40× oil immersion; bone marrow aspirate smear:
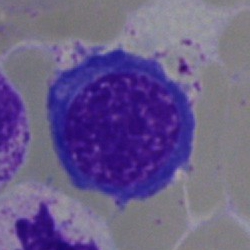

Morphology — normoblast.